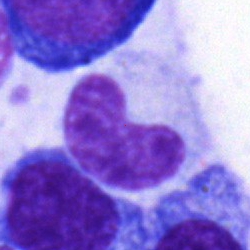

Cell = metamyelocyte.